Bone marrow smear: 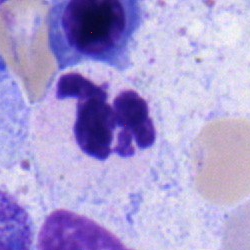 The cell shown is a polymorphonuclear neutrophil.